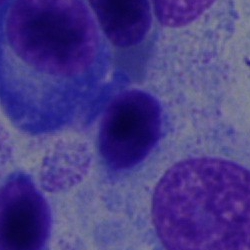

Impression → nucleated red cell.